Pappenheim-stained; bone marrow aspirate smear — 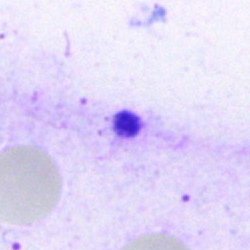

Q: What is shown here?
A: An artefact.